Bone marrow aspirate smear; 250 by 250 pixels:
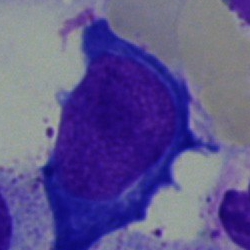 Cell = proerythroblast.